Peripheral blood film. 100× oil immersion. 400×400 px
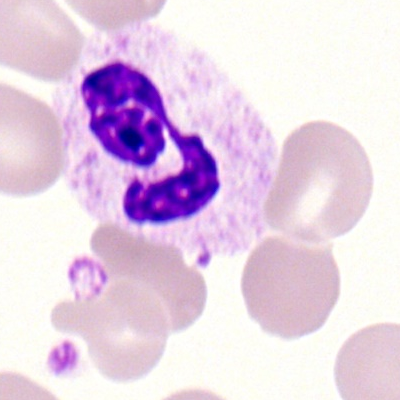 Q: Which cell type is shown here?
A: It is a polymorphonuclear neutrophil.